250×250; bone marrow smear:
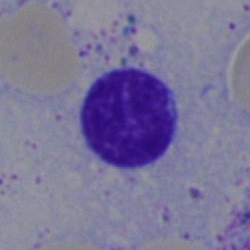

Cell type: lymphocyte.